Bone marrow smear: 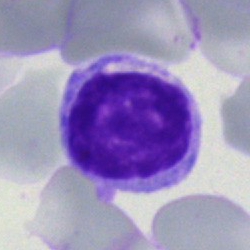
Q: What type of cell is this?
A: This is a lymphocyte.